Bone marrow smear.
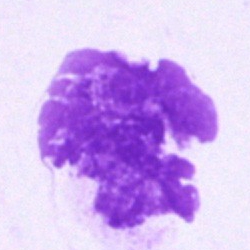 Cell: artifact.